Bone marrow smear: 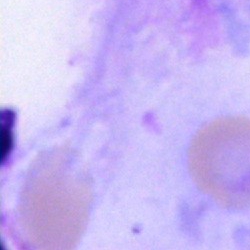

Q: What is shown here?
A: It is an artefact.